Bone marrow smear: 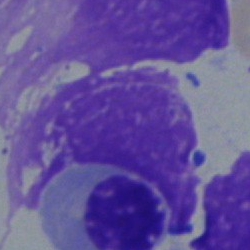Q: Identify the cell.
A: It is a nucleated red blood cell.